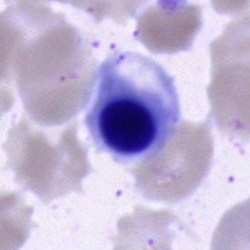

Classification: normoblast.